Cell of interest centered in the field; bone marrow smear; image size 250×250.
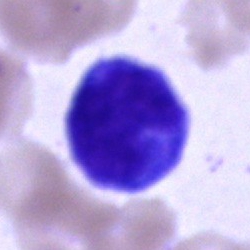

Morphology → monocyte.